Bone marrow aspirate smear
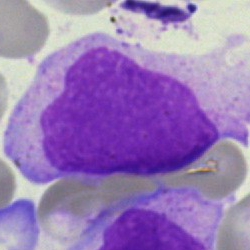
Specimen: bone marrow smear.
Cell type: blast.